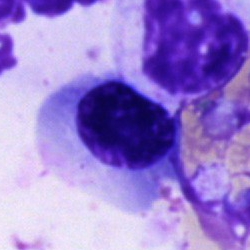

Specimen: bone marrow aspirate smear.
Morphological class: nucleated red blood cell.